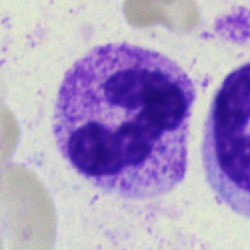Q: Identify the cell.
A: This is a polymorphonuclear neutrophil.